Single-cell crop; brightfield microscopy, 40× oil immersion; bone marrow aspirate smear: 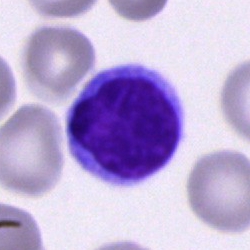
Impression → lymphocyte.